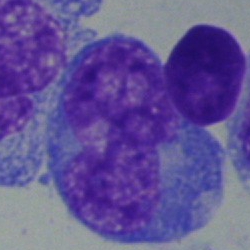
Q: What cell is this?
A: Blast.